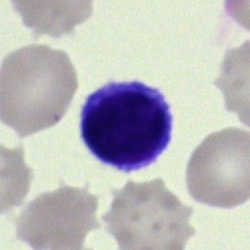
Morphological class = lymphocyte.